Bone marrow smear. Pappenheim-stained. 250 by 250 pixels: 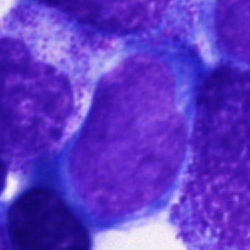 Impression → blast.